Bone marrow aspirate smear
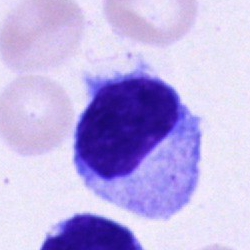 Q: Identify the cell.
A: It is an unidentifiable cell.